Bone marrow aspirate smear · cell of interest centered in the field · brightfield microscopy, 40× oil immersion
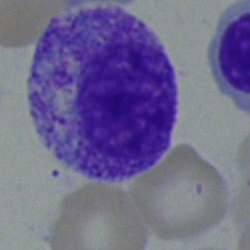 The morphological class is myelocyte.